250×250 px · bone marrow aspirate smear — 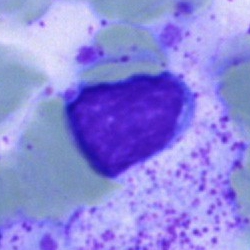 Morphological class — lymphocyte.